Bone marrow smear.
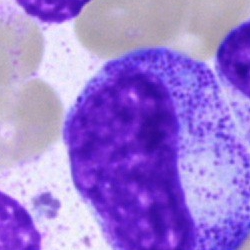Promyelocyte.